Cell of interest centered in the field. Bone marrow smear
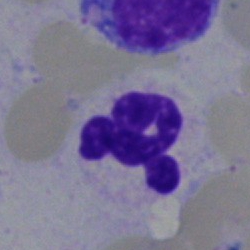
Specimen: bone marrow smear.
Cell: segmented neutrophil.
Lineage: myeloid.